Bone marrow smear. MGG-stained. Cell of interest centered in the field
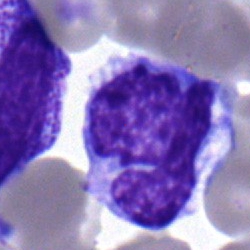
Morphological class: monocyte.